Bone marrow aspirate smear — 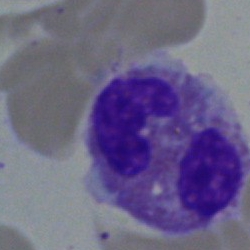An eosinophil.